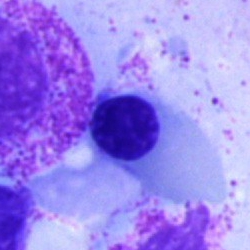

Showing a nucleated red cell.